Bone marrow aspirate smear — 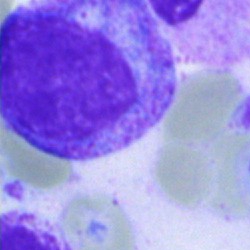
Myelocyte.